Bone marrow smear
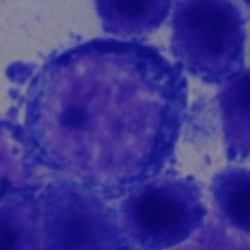Cell type — pronormoblast.